Bone marrow aspirate smear.
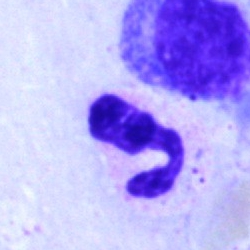 Specimen: bone marrow smear.
Morphological class: polymorphonuclear neutrophil.
Lineage: myeloid.